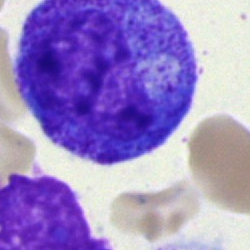Showing a progranulocyte.